40× oil immersion. Bone marrow aspirate smear — 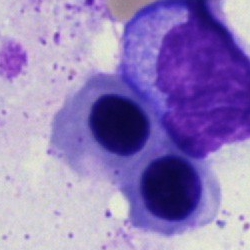 Showing a nucleated red blood cell.